Bone marrow smear
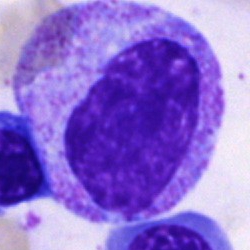

Morphology consistent with a progranulocyte.